Bone marrow smear: 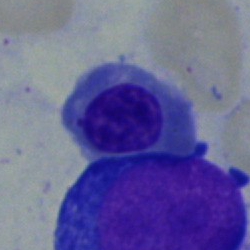 Morphology consistent with a nucleated red blood cell.